Bone marrow smear:
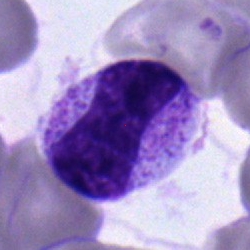
{"cell_type": "metamyelocyte", "lineage": "myeloid"}